Bone marrow smear: 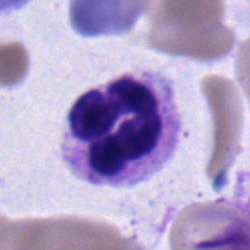Showing a segmented neutrophil.